Bone marrow aspirate smear · brightfield, 40× oil-immersion objective — 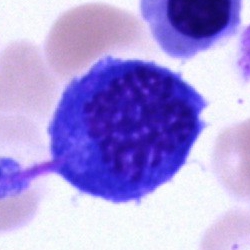
Q: What cell is this?
A: A nucleated red cell.